Bone marrow smear · May-Grünwald-Giemsa/Pappenheim stain
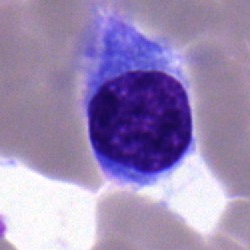
This is a plasmacyte.